Bone marrow smear:
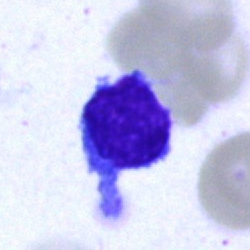

The cell shown is a lymphocyte.